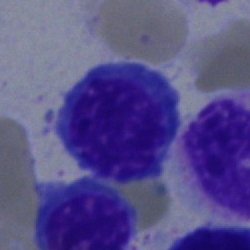

Showing an erythroblast.